Bone marrow aspirate smear: 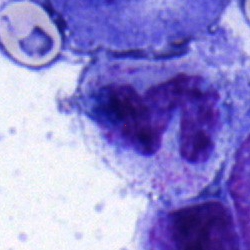
Impression — band-form neutrophil.